Bone marrow smear · 40× oil immersion
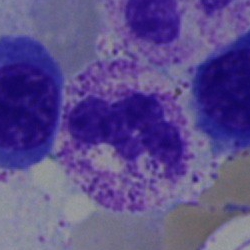

Morphology consistent with a neutrophil (segmented).